Image size 250×250 · bone marrow aspirate smear · cell of interest centered in the field — 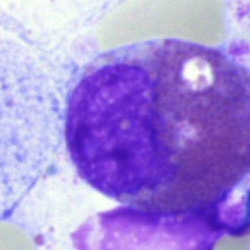Specimen: bone marrow smear.
Classification: eosinophilic granulocyte.